Bone marrow smear · image size 250×250 · MGG-stained — 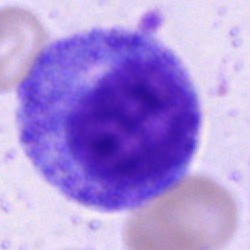
The morphological class is promyelocyte.